Romanowsky stain · single-cell crop · peripheral blood film:
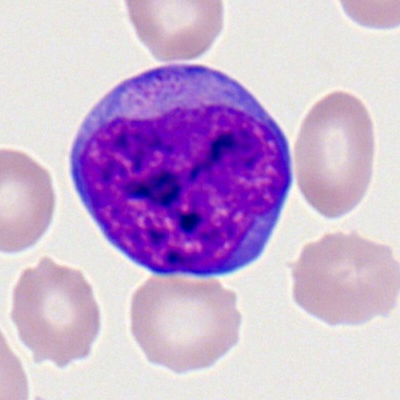

Cell — myeloid blast.